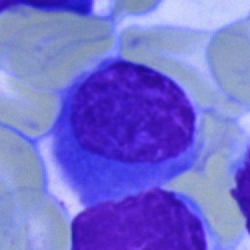The cell is plasma cell.